Bone marrow aspirate smear: 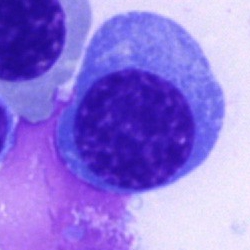

Showing an erythroblast.